Bone marrow aspirate smear. Brightfield, 40× oil-immersion objective: 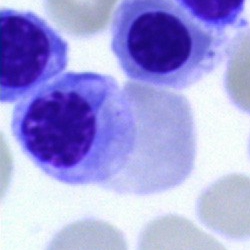

Specimen: bone marrow smear.
Cell: nucleated red cell.